Bone marrow aspirate smear: 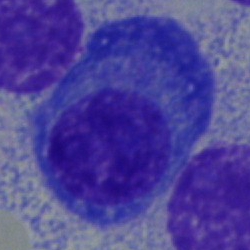 Impression → plasmacyte.